Field centered on one cell. Bone marrow smear:
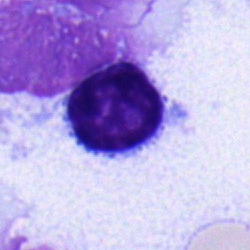 Lymphocyte.